Bone marrow smear:
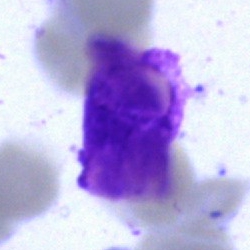 Showing an artifact.